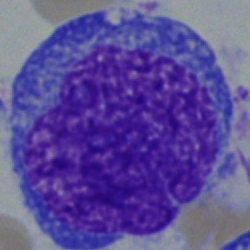
Specimen: bone marrow smear.
Cell type: blast.